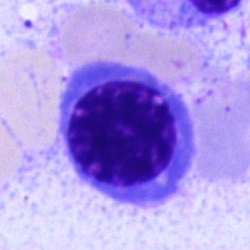 Cell type — nucleated red cell.